Brightfield microscopy, 40× oil immersion · 250 by 250 pixels · bone marrow aspirate smear: 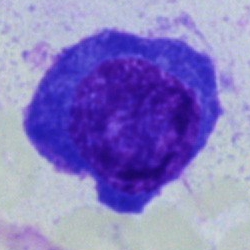Morphology → plasma cell.